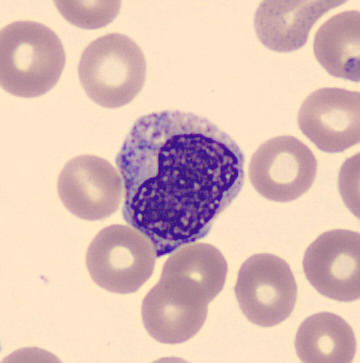The classification is metamyelocyte. Image: Peripheral blood smear · cropped around one cell.